Bone marrow smear. 250 by 250 pixels — 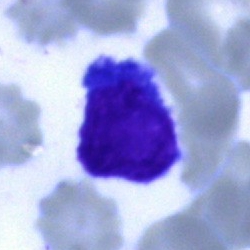Morphology consistent with a lymphocyte.